Bone marrow aspirate smear.
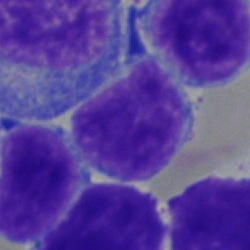

Morphology → lymphocyte.